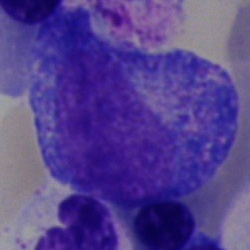

The classification is promyelocyte.